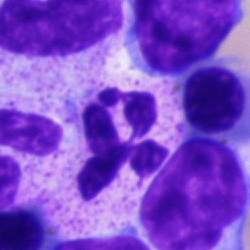
The morphological class is polymorphonuclear neutrophil.